Bone marrow smear
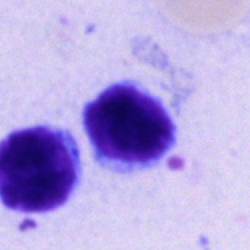Lymphocyte.